Bone marrow aspirate smear. MGG-stained: 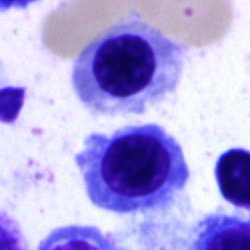 {"cell_type": "nucleated red blood cell", "lineage": "erythroid"}